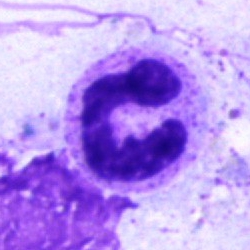Morphological class = band neutrophil.